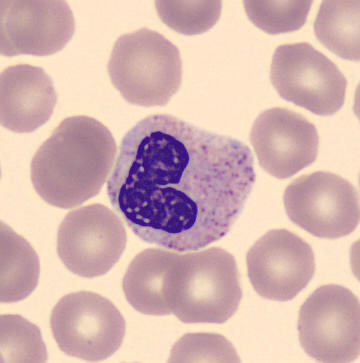

Morphology consistent with a polymorphonuclear neutrophil.

Peripheral blood film.